100× oil immersion; peripheral blood smear; image size 400×400.
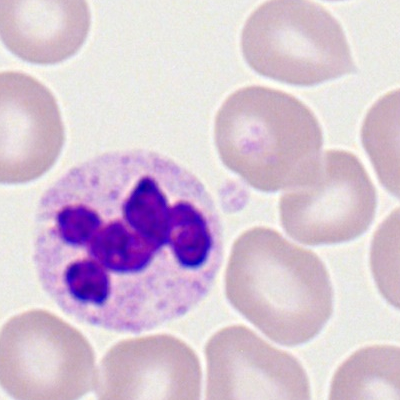

Specimen: peripheral blood smear.
Classification: polymorphonuclear neutrophil.
Lineage: myeloid.